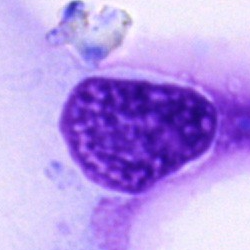Q: What is shown here?
A: It is an artefact.